Brightfield, 40× oil-immersion objective · Pappenheim-stained · bone marrow aspirate smear: 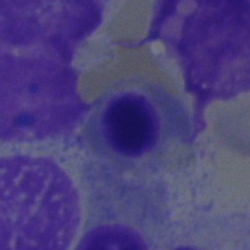
Specimen: bone marrow smear.
Cell: nucleated red cell.